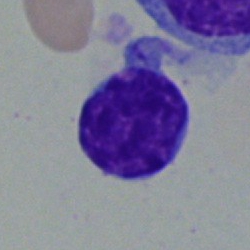

Showing a lymphocyte.